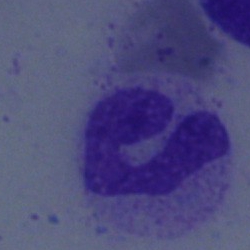

Morphology consistent with a neutrophil (band).